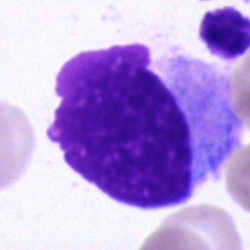Q: What cell is this?
A: It is an unidentifiable cell.